Bone marrow smear · field centered on one cell
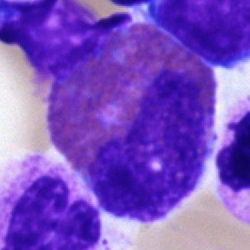
The cell shown is an eosinophil.